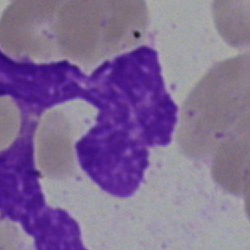Q: What is shown here?
A: Artefact.